Peripheral blood smear.
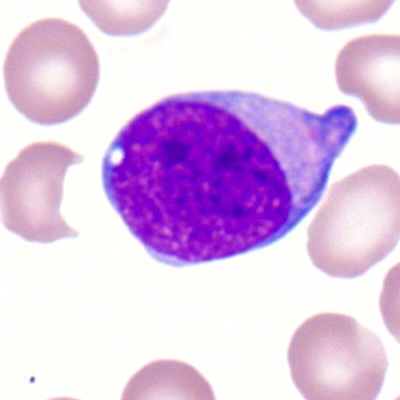Q: What cell is this?
A: It is a myeloid blast.